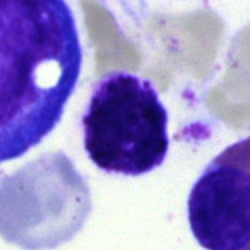
Specimen: bone marrow aspirate smear.
Cell: basophilic granulocyte.
Lineage: myeloid.